Bone marrow smear: 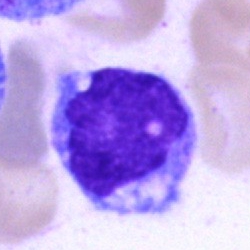Cell = monocyte.